Cropped around one cell · May-Grünwald-Giemsa/Pappenheim stain · bone marrow smear
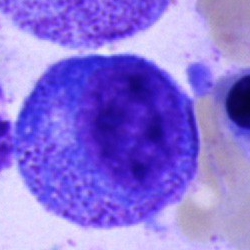The cell is progranulocyte.